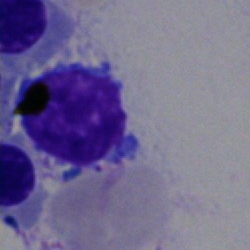
Lymphocyte.